250×250 px · bone marrow smear — 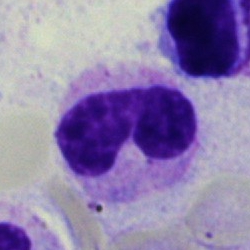Morphology consistent with a neutrophil (band).